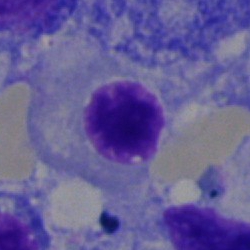
A nucleated red cell on a bone marrow smear.